Brightfield microscopy, 40× oil immersion; Pappenheim-stained; bone marrow aspirate smear.
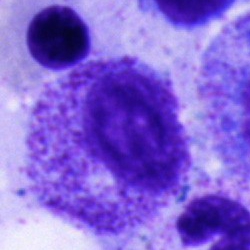 Q: What is shown here?
A: Promyelocyte.